May-Grünwald-Giemsa/Pappenheim stain; cropped around one cell; bone marrow smear
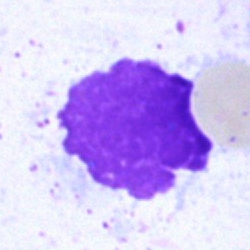The cell shown is an artifact.